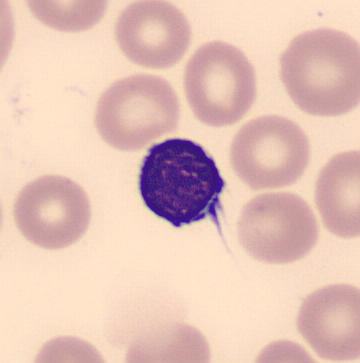

Impression → lymphocyte.